Bone marrow smear:
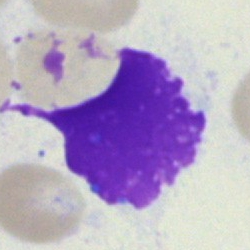 Morphology — artifact.